Bone marrow aspirate smear: 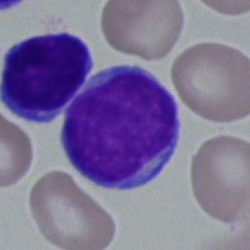 Morphological class = lymphocyte.